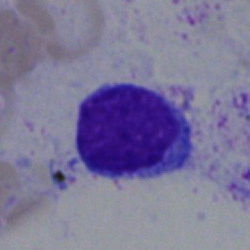

Impression — lymphocyte.